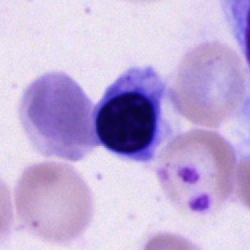Bone marrow smear showing a normoblast.